Bone marrow smear · cropped around one cell · 250 by 250 pixels — 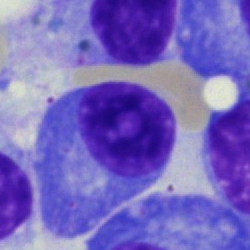 Showing a plasma cell.